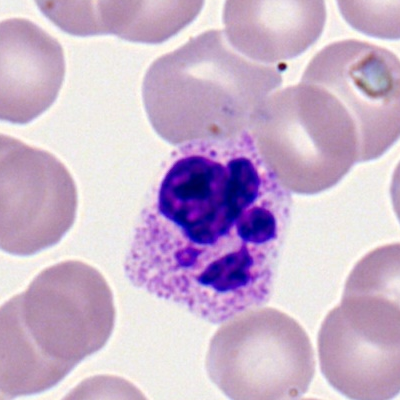
Impression — neutrophil (segmented).